Bone marrow smear.
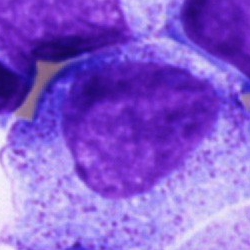Classification = progranulocyte.